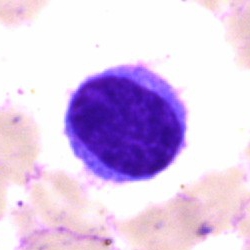
Single-cell crop from a bone marrow smear: lymphocyte.